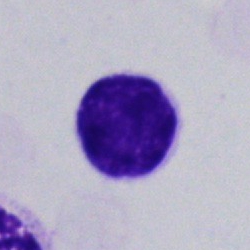

Q: Identify the cell.
A: It is a lymphocyte.